Bone marrow aspirate smear; 250×250: 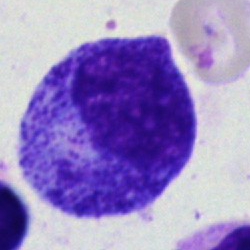

Q: Identify the cell.
A: It is a progranulocyte.